Bone marrow smear.
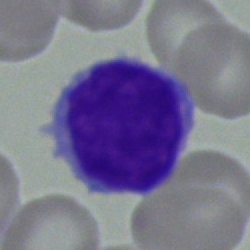
Specimen: bone marrow aspirate smear.
Classification: lymphocyte.